Bone marrow smear.
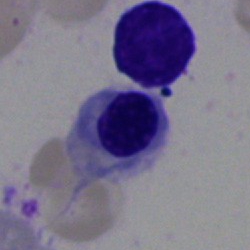 {"cell_type": "normoblast", "lineage": "erythroid"}